Bone marrow smear:
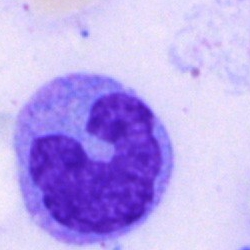
Cell type — monocyte.